250×250 px; bone marrow smear:
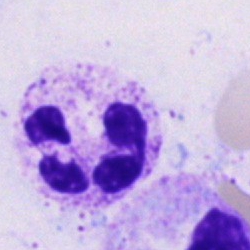
Q: What cell is this?
A: It is a segmented neutrophil.